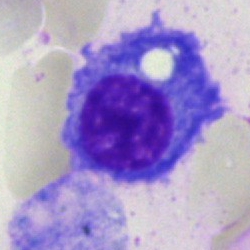
The cell shown is a plasmacyte.